Image size 250×250; bone marrow smear.
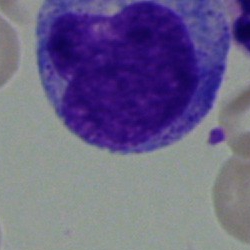

Monocyte.